Cell of interest centered in the field. MGG stain. Peripheral blood smear — 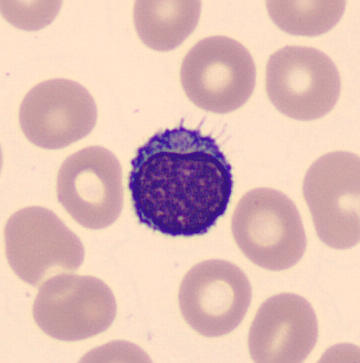
The cell shown is a lymphocyte.